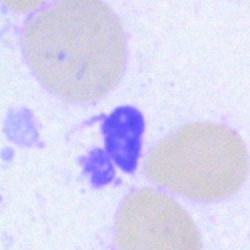

Cell — artefact.